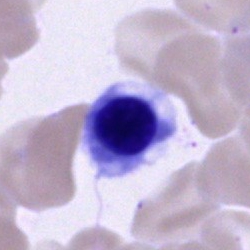
An erythroblast.